M8 digital microscope (Precipoint), 100× oil immersion · cropped around one cell · peripheral blood film — 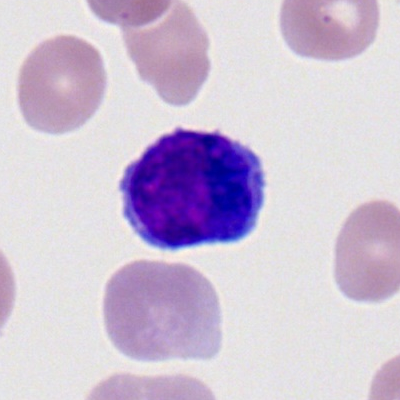 Morphology consistent with a typical lymphocyte.